Bone marrow aspirate smear. 40× oil immersion. May-Grünwald-Giemsa stain: 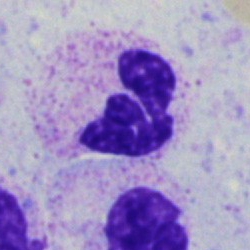 Q: What is shown here?
A: Polymorphonuclear neutrophil.